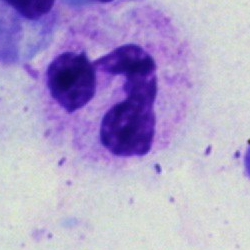Q: Identify the cell.
A: Neutrophil (segmented).